Bone marrow smear
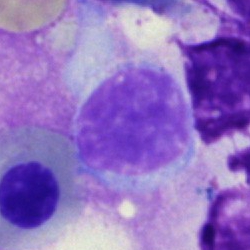
Q: What is the morphological classification of this cell?
A: This is a lymphocyte.